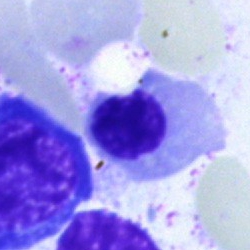
Morphology consistent with an erythroblast.